May-Grünwald-Giemsa/Pappenheim stain · bone marrow aspirate smear · 250 by 250 pixels.
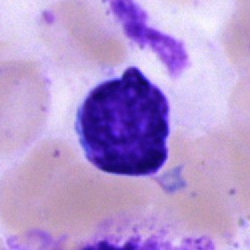
Cell = lymphocyte.